Single-cell crop. Bone marrow smear — 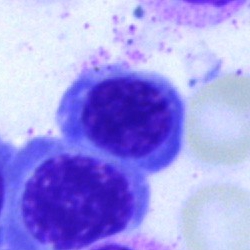 Q: Which cell type is shown here?
A: This is a nucleated red blood cell.